Bone marrow aspirate smear: 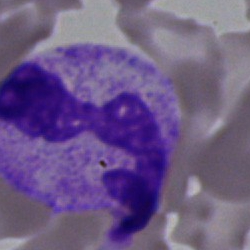Specimen: bone marrow smear.
Classification: segmented neutrophil.
Lineage: myeloid.